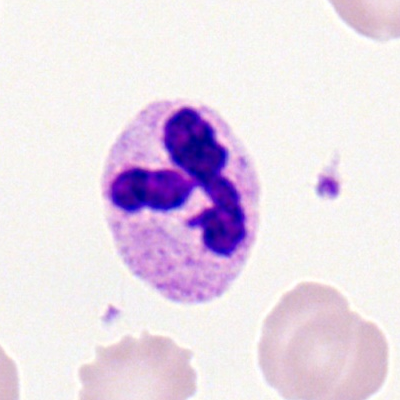

Neutrophil (segmented).